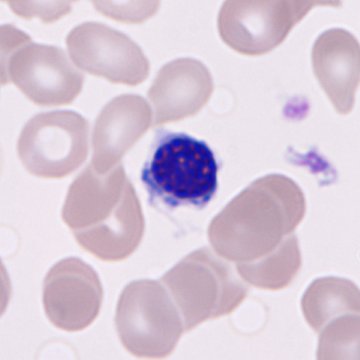

Cell — nucleated red cell.